Peripheral blood smear: 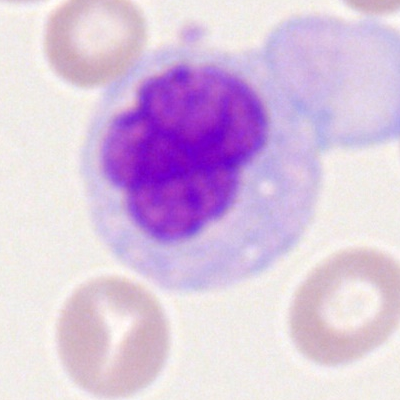

Cell type = monocyte.